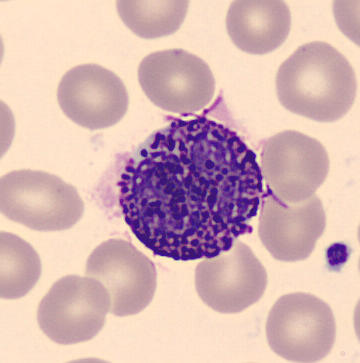
Acquisition: Peripheral blood smear; MGG stain.
Showing a basophilic granulocyte.